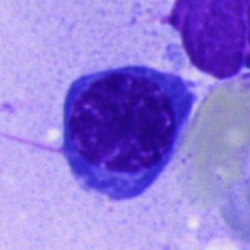 Specimen: bone marrow aspirate smear.
Classification: erythroblast.
Lineage: erythroid.